MGG-stained; bone marrow smear:
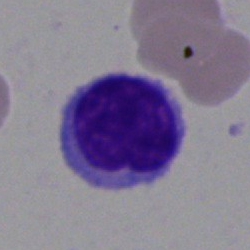A blast.